Bone marrow aspirate smear.
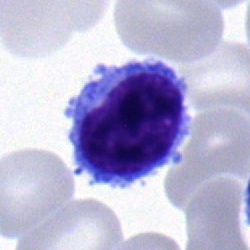
The cell shown is a lymphocyte.